Single-cell crop · bone marrow smear:
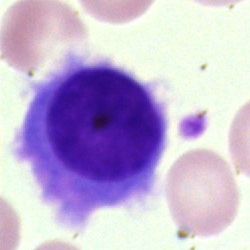Specimen: bone marrow aspirate smear.
Morphological class: hairy cell.
Lineage: lymphoid.